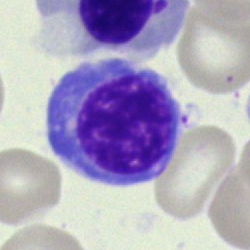

Impression → normoblast.